Bone marrow smear.
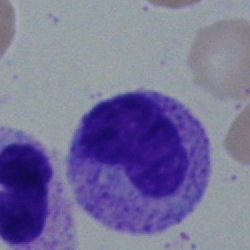Specimen: bone marrow aspirate smear.
Cell type: metamyelocyte.